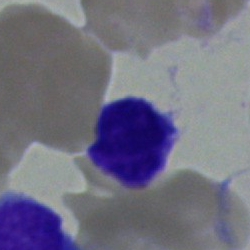 Q: What type of cell is this?
A: This is a lymphocyte.